Bone marrow smear.
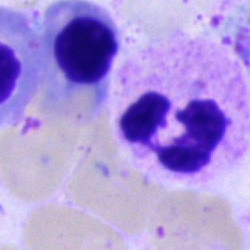

Cell type: segmented neutrophil.